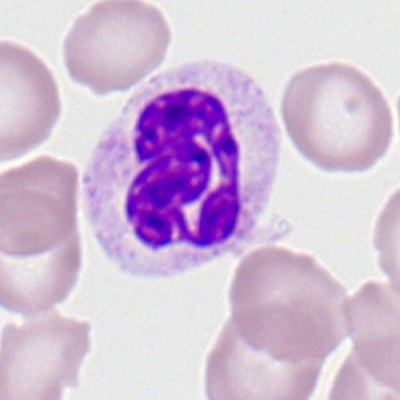

Specimen: peripheral blood smear.
Cell: polymorphonuclear neutrophil.